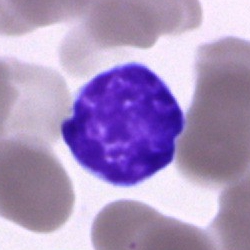
{"cell_type": "lymphocyte"}